250×250 px. Bone marrow aspirate smear. Single-cell crop — 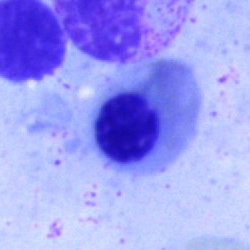Specimen: bone marrow smear.
Cell type: normoblast.